40× oil immersion; bone marrow smear — 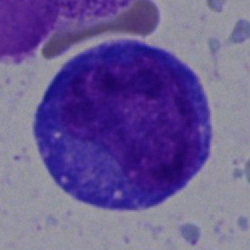The cell shown is a promyelocyte.